Bone marrow smear.
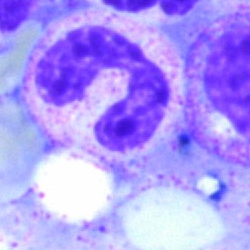 Q: What is shown here?
A: Polymorphonuclear neutrophil.